Bone marrow aspirate smear. Pappenheim-stained: 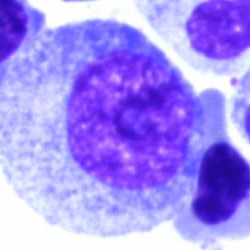 Morphology → progranulocyte.